Bone marrow smear: 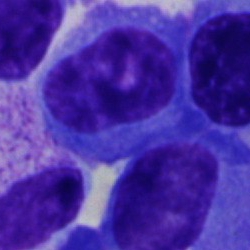

The cell shown is a plasmacyte.